Peripheral blood smear.
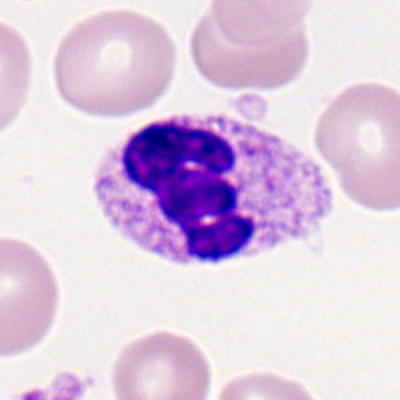 The classification is polymorphonuclear neutrophil.